Bone marrow aspirate smear:
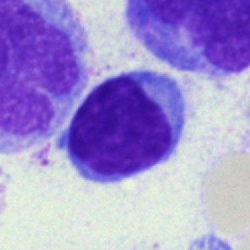

The cell shown is a lymphocyte.